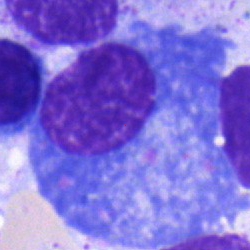
Cell = plasmacyte.